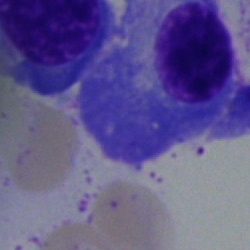Classification — plasma cell.